May-Grünwald-Giemsa stain · brightfield microscopy, 40× oil immersion · bone marrow aspirate smear:
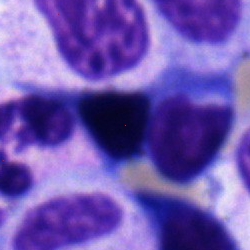 Morphology — erythroblast.